250×250 px · bone marrow aspirate smear: 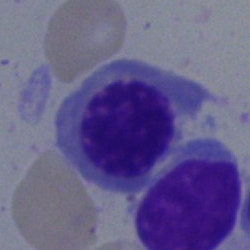Cell type = normoblast.